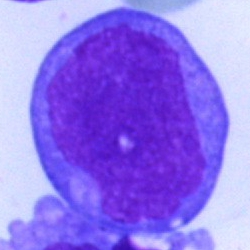
Specimen: bone marrow aspirate smear.
Cell type: blast cell.